Cropped around one cell. May-Grünwald-Giemsa stain. Bone marrow aspirate smear
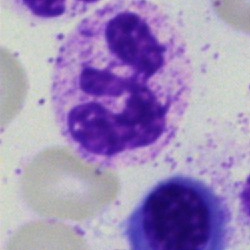

Cell at the center identified as a neutrophil (segmented).